Cell of interest centered in the field; bone marrow smear — 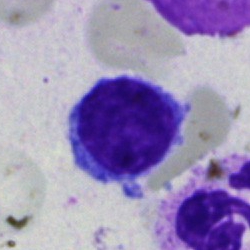Cell type — lymphocyte.